May-Grünwald-Giemsa stain · bone marrow smear — 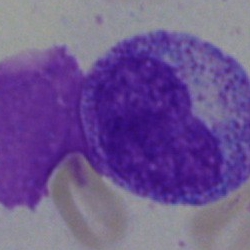Classification = metamyelocyte.